Field centered on one cell. Peripheral blood smear. 100× oil immersion: 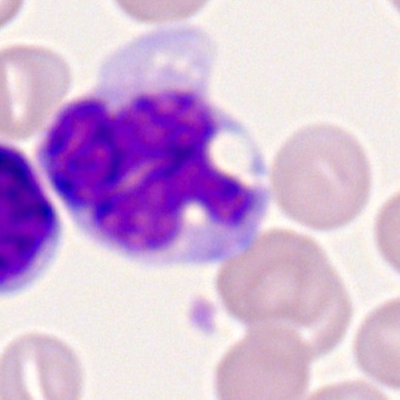
Q: Identify the cell.
A: Monocyte.